Bone marrow aspirate smear: 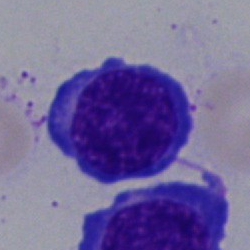
{"cell_type": "erythroblast"}